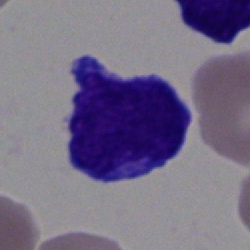Single-cell crop from a bone marrow smear: blast.